100× objective, oil immersion. Peripheral blood smear:
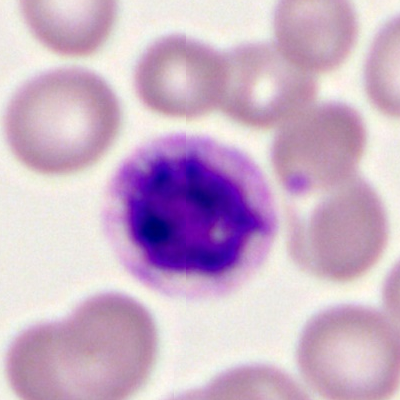
The classification is basophil.